Bone marrow aspirate smear.
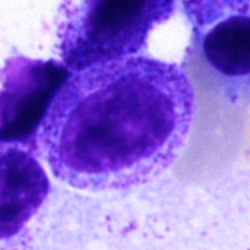

This is a myelocyte.